Bone marrow smear; 250×250 — 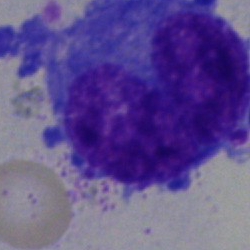

Specimen: bone marrow aspirate smear.
Cell type: monocyte.